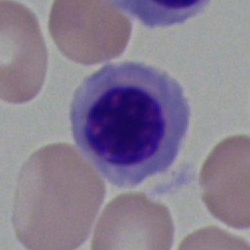 Q: Identify the cell.
A: Nucleated red cell.